Bone marrow aspirate smear:
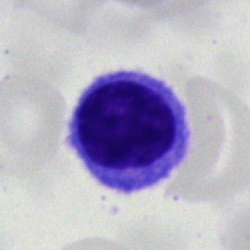
Cell at the center identified as a lymphocyte.